Bone marrow smear:
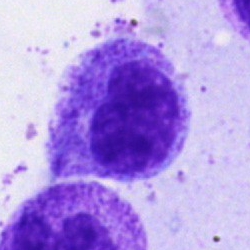Metamyelocyte.